Bone marrow aspirate smear: 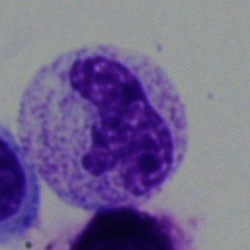Neutrophil (segmented).